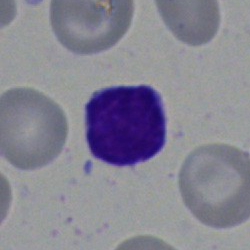 Cell type: lymphocyte.